Bone marrow aspirate smear:
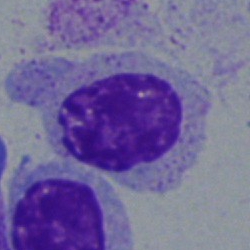Cell type — myelocyte.